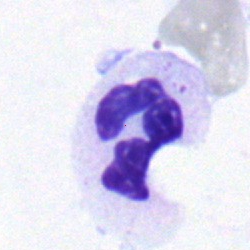

Q: What cell is this?
A: Segmented neutrophil.